Bone marrow aspirate smear · brightfield, 40× oil-immersion objective
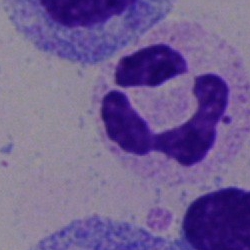

A segmented neutrophil.